Bone marrow smear · Pappenheim-stained: 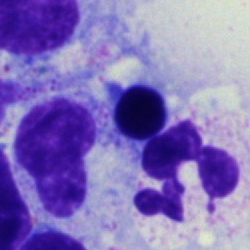
The classification is polymorphonuclear neutrophil.